Bone marrow smear. 250 by 250 pixels: 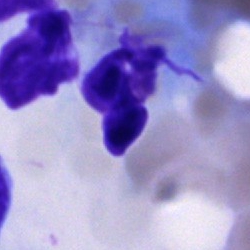The cell shown is an artefact.